Bone marrow aspirate smear: 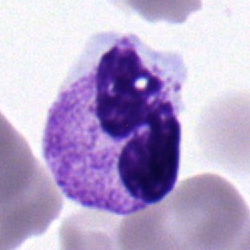 Impression → segmented neutrophil.